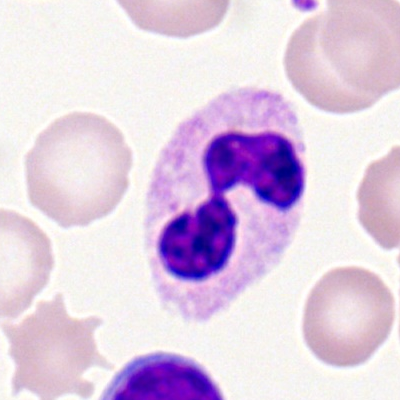Morphological class — polymorphonuclear neutrophil.